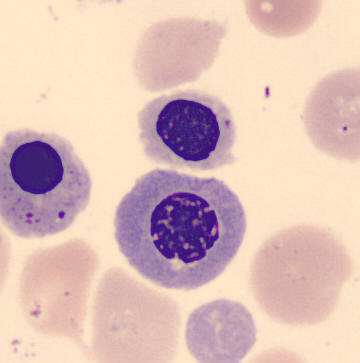 Image: Peripheral blood film · cropped around one cell · automated cell imaging (CellaVision DM96).

Cell at the center identified as an erythroblast.